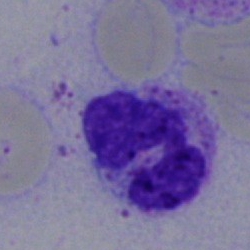Impression — segmented neutrophil.